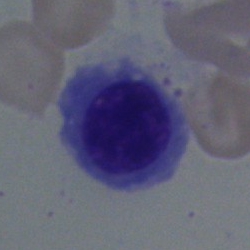

Cell type = erythroblast.